Bone marrow smear — 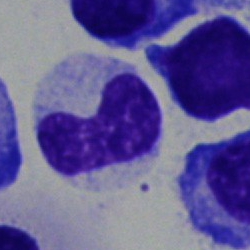

Morphology — band neutrophil.